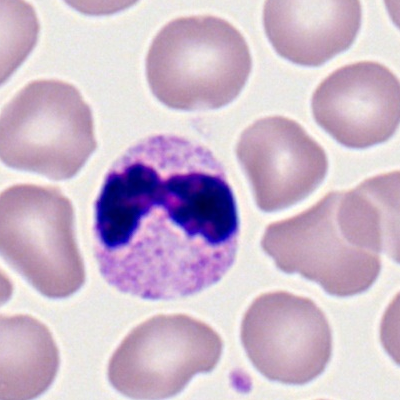Morphology consistent with a polymorphonuclear neutrophil.